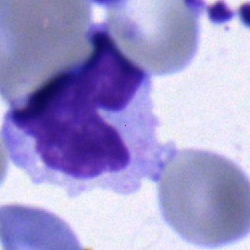

Bone marrow aspirate smear, cell at the center — monocyte.